Bone marrow aspirate smear · May-Grünwald-Giemsa/Pappenheim stain.
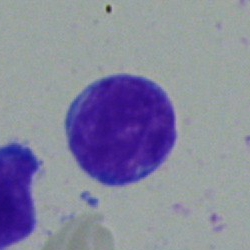
Q: What cell is this?
A: This is a blast.